250×250; brightfield microscopy, 40× oil immersion; bone marrow smear — 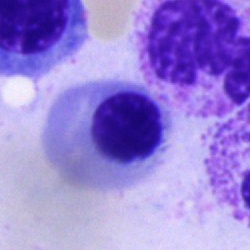 Specimen: bone marrow smear.
Cell type: normoblast.
Lineage: erythroid.